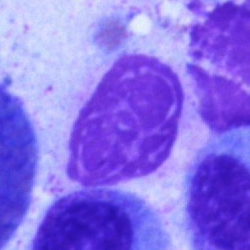 The morphological class is artifact.